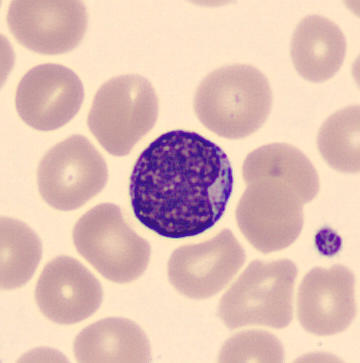
Preparation: Peripheral blood smear; CellaVision DM96.

Q: Which cell type is shown here?
A: It is a myelocyte.